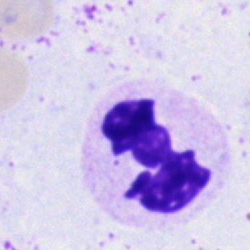

Q: What is the morphological classification of this cell?
A: A segmented neutrophil.